MGG-stained · bone marrow aspirate smear — 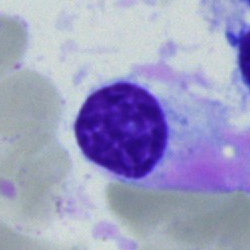
Specimen: bone marrow smear.
Cell: plasmacyte.